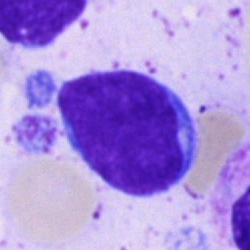Impression — blast cell.